Bone marrow aspirate smear:
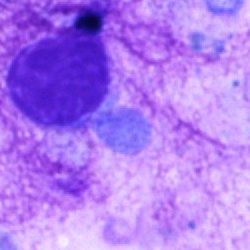
Cell type: artifact.